Peripheral blood smear: 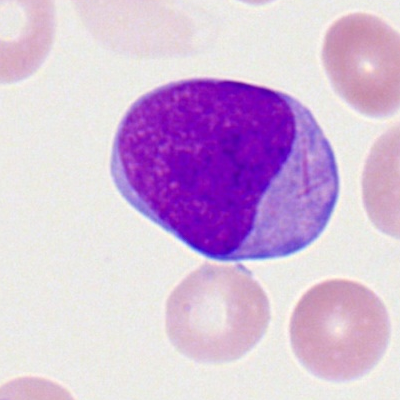
Myeloid blast.